Bone marrow aspirate smear · May-Grünwald-Giemsa stain:
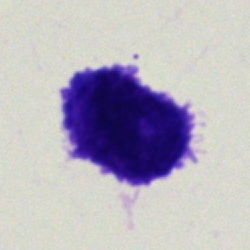The cell type is blast cell.